Bone marrow smear: 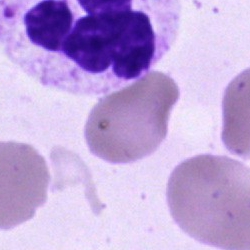
Specimen: bone marrow aspirate smear.
Cell type: neutrophil (segmented).
Lineage: myeloid.